Brightfield, 40× oil-immersion objective; bone marrow aspirate smear; field centered on one cell
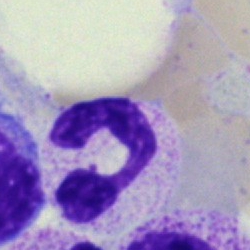Impression — neutrophil (segmented).